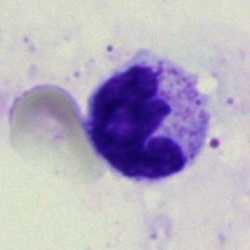
Morphology consistent with a polymorphonuclear neutrophil.